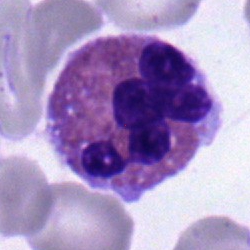
The cell shown is an eosinophilic granulocyte.